Bone marrow smear.
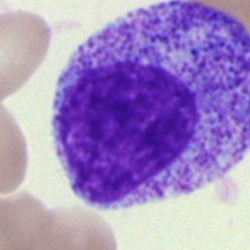

Specimen: bone marrow smear.
Cell: promyelocyte.
Lineage: myeloid.